May-Grünwald-Giemsa stain · bone marrow aspirate smear · image size 250×250:
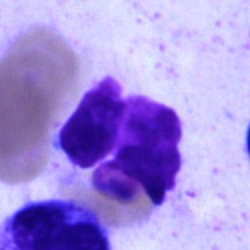

The classification is artifact.